Cropped around one cell · bone marrow aspirate smear · Pappenheim-stained:
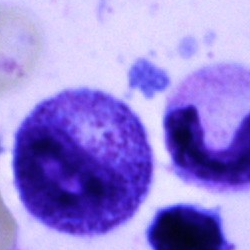
The classification is promyelocyte.